Bone marrow aspirate smear
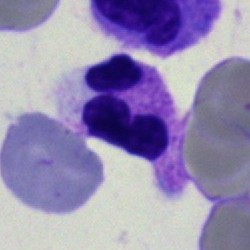

Classification — segmented neutrophil.